Bone marrow smear: 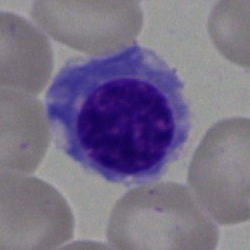Morphology consistent with a nucleated red blood cell.